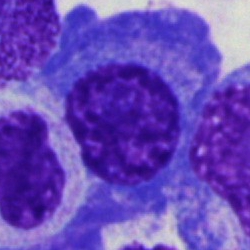 {"cell_type": "plasmacyte", "lineage": "lymphoid"}